Image size 250×250 · bone marrow smear · single-cell crop
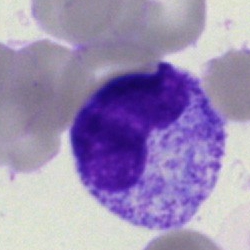

Cell type: band neutrophil.